Bone marrow aspirate smear · cropped around one cell — 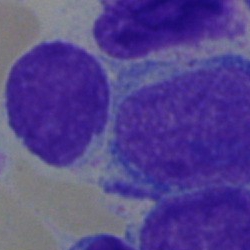

Q: What type of cell is this?
A: It is a blast cell.